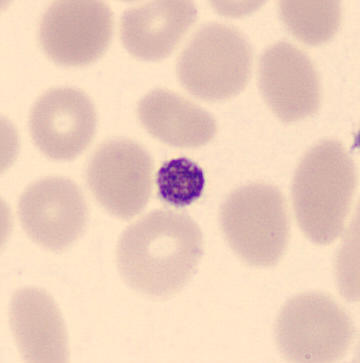The classification is thrombocyte.

Image: Peripheral blood smear.